Bone marrow aspirate smear
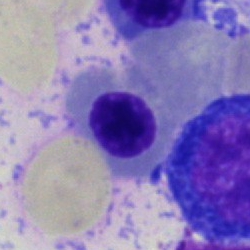Q: Identify the cell.
A: An erythroblast.